Bone marrow smear: 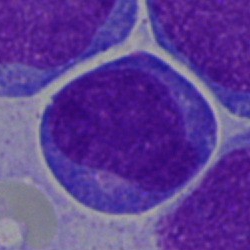
Specimen: bone marrow aspirate smear.
Classification: blast.